Bone marrow smear; MGG-stained:
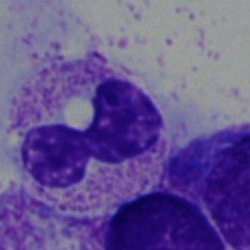

Cell = neutrophil (band).